Bone marrow aspirate smear:
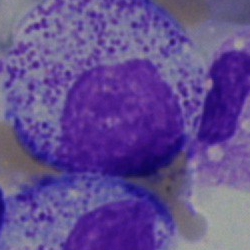

Cell type: myelocyte.